Bone marrow smear. Brightfield microscopy, 40× oil immersion.
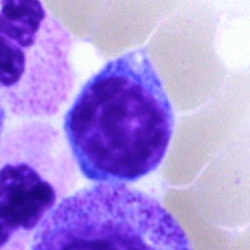Cell type = lymphocyte.